May-Grünwald-Giemsa/Pappenheim stain · bone marrow smear — 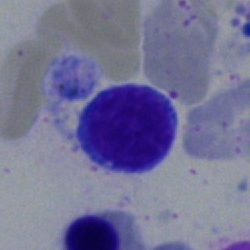 Morphology consistent with a lymphocyte.